Bone marrow smear.
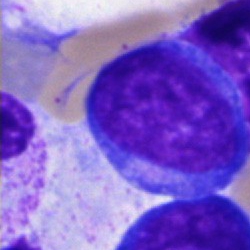Specimen: bone marrow aspirate smear.
Morphological class: blast.